Peripheral blood film:
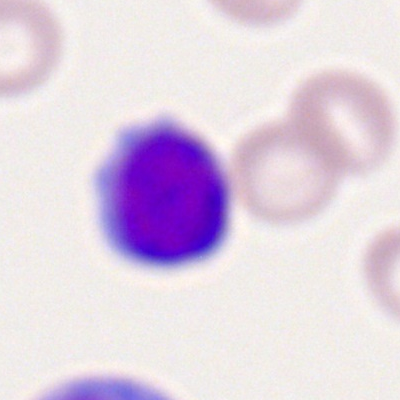Morphology consistent with a lymphocyte.